250 by 250 pixels. Bone marrow smear. MGG-stained
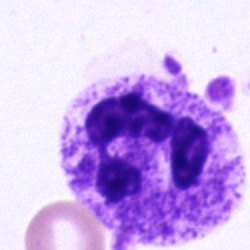Morphology → segmented neutrophil.